Single-cell crop. Bone marrow aspirate smear.
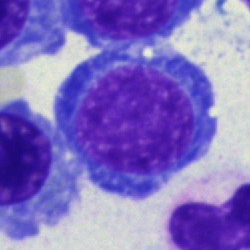 Morphological class: normoblast.